Bone marrow smear:
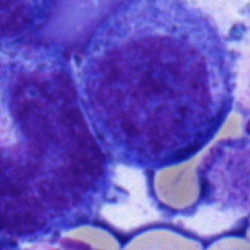
Morphological class — progranulocyte.